Bone marrow smear. Brightfield, 40× oil-immersion objective
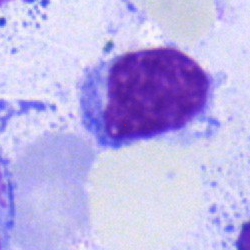Cell — lymphocyte.